Peripheral blood smear · field centered on one cell: 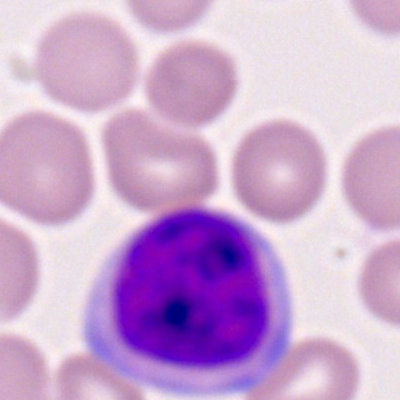

Q: What cell is this?
A: Lymphocyte.